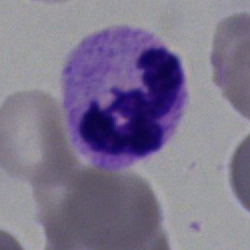

Specimen: bone marrow aspirate smear.
Cell type: segmented neutrophil.